Bone marrow smear — 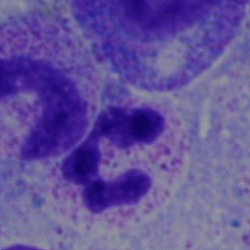
Segmented neutrophil.